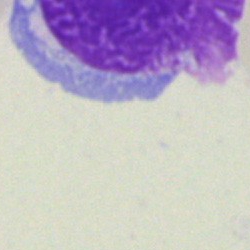Morphology → artefact.